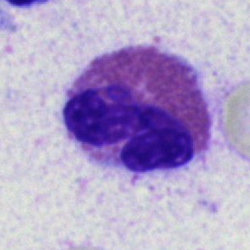
Morphology consistent with an eosinophil.